Bone marrow aspirate smear:
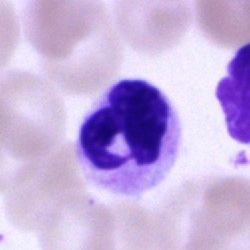

Q: What cell is this?
A: This is a polymorphonuclear neutrophil.